Bone marrow smear:
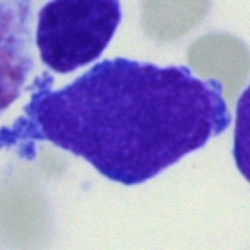 Cell — blast.